Field centered on one cell; bone marrow aspirate smear
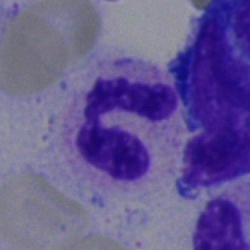
Q: What cell is this?
A: A segmented neutrophil.